Bone marrow smear; 40× oil immersion.
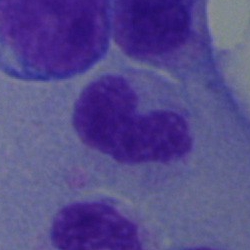
Q: Which cell type is shown here?
A: Band-form neutrophil.